Bone marrow smear — 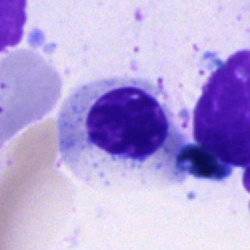
Cell: nucleated red cell.